Bone marrow aspirate smear; brightfield, 40× oil-immersion objective
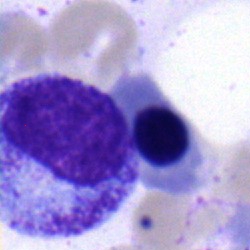 Q: Which cell type is shown here?
A: It is a myelocyte.